Bone marrow smear.
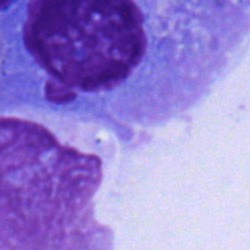 This is a plasma cell.